Bone marrow smear — 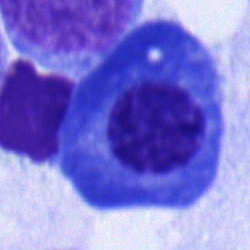

The cell shown is a plasmacyte.